Bone marrow aspirate smear
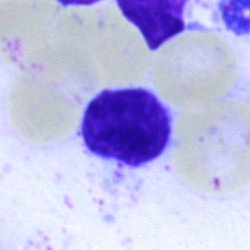 Specimen: bone marrow aspirate smear.
Cell: lymphocyte.
Lineage: lymphoid.